Bone marrow smear: 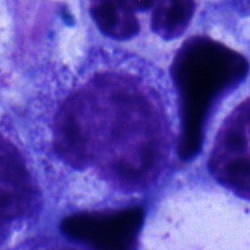

Morphological class — myelocyte.